Bone marrow aspirate smear.
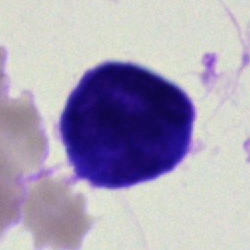

Morphological class = blast.